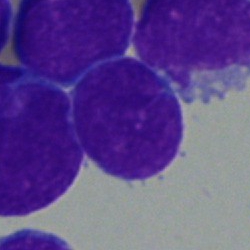Morphology consistent with a blast.